Bone marrow aspirate smear. Cropped around one cell:
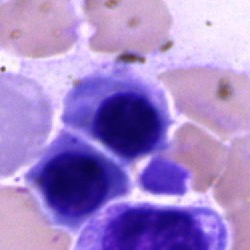 The cell shown is an erythroblast.